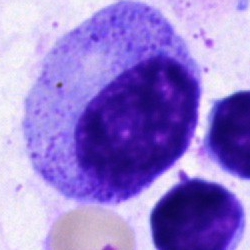
{"cell_type": "progranulocyte"}